Bone marrow smear · single-cell crop — 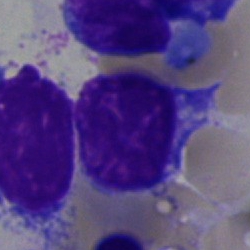

Cell type = lymphocyte.